Bone marrow aspirate smear. Cropped around one cell — 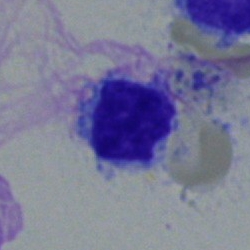 Classification: lymphocyte.